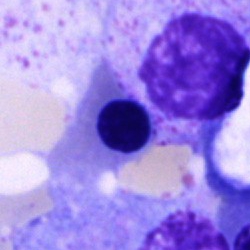
The cell type is normoblast.